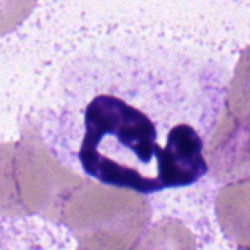 Specimen: bone marrow smear.
Morphological class: polymorphonuclear neutrophil.